Bone marrow smear.
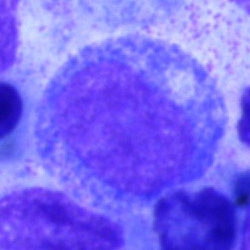 Specimen: bone marrow smear.
Cell: progranulocyte.
Lineage: myeloid.